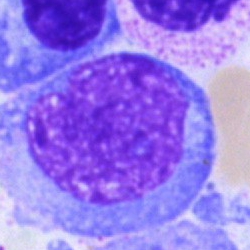
Q: Identify the cell.
A: A blast cell.